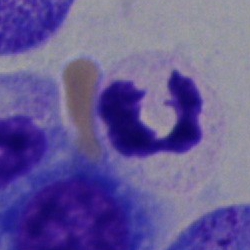The morphological class is polymorphonuclear neutrophil.